40× oil immersion; bone marrow aspirate smear.
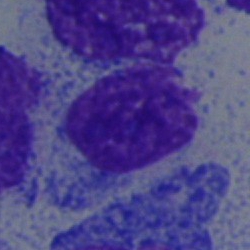
Classification — blast.